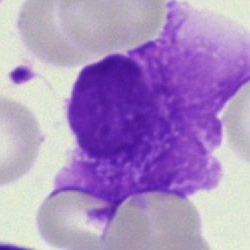

Bone marrow smear showing an artifact.